MGG-stained; bone marrow smear
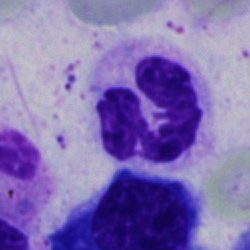

Classification — polymorphonuclear neutrophil.